100× oil immersion, 14.14 px/µm. Peripheral blood film: 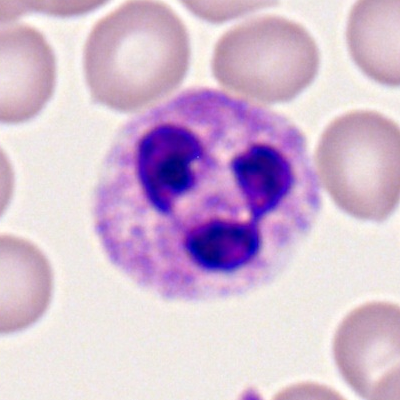

The classification is neutrophil (segmented).